Field centered on one cell. Bone marrow smear.
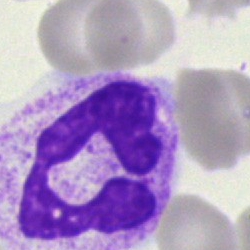

{"cell_type": "polymorphonuclear neutrophil", "lineage": "myeloid"}